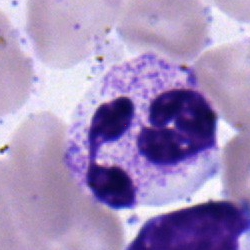 Showing a polymorphonuclear neutrophil.